Bone marrow aspirate smear — 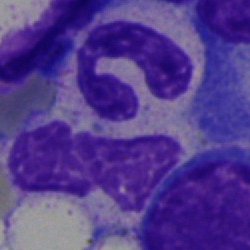

Specimen: bone marrow smear.
Morphological class: segmented neutrophil.